Bone marrow aspirate smear:
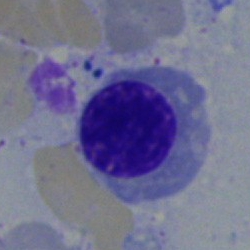 Cell type: nucleated red cell.